40× oil immersion · bone marrow smear.
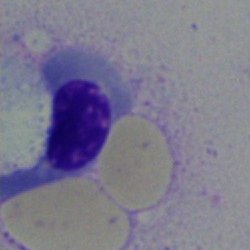Cell type: normoblast.